Bone marrow smear; brightfield, 40× oil-immersion objective.
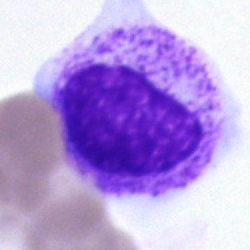
The cell shown is a myelocyte.